Bone marrow aspirate smear
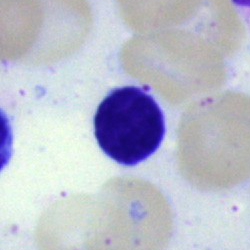The cell shown is a lymphocyte.